Bone marrow aspirate smear:
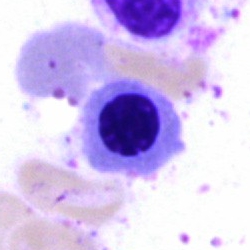

Specimen: bone marrow smear.
Morphological class: nucleated red blood cell.